Bone marrow smear: 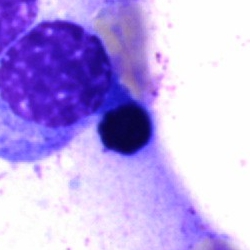
Cell = unidentifiable cell.